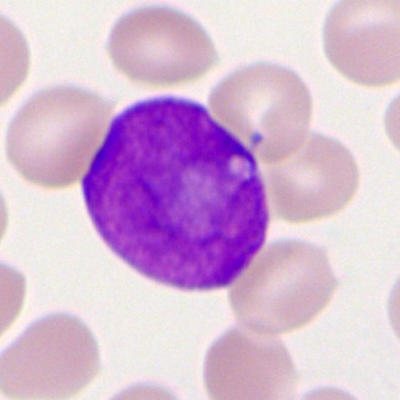

Specimen: peripheral blood film.
Morphological class: myeloid blast.
Lineage: myeloid.